Bone marrow aspirate smear:
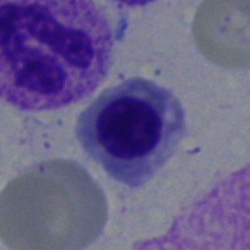 Cell = nucleated red blood cell.